Bone marrow smear
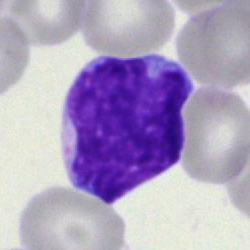
This is a blast.